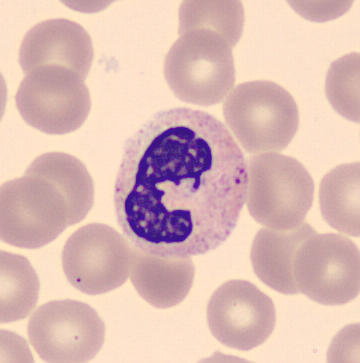 Impression → neutrophil (segmented).